Bone marrow aspirate smear
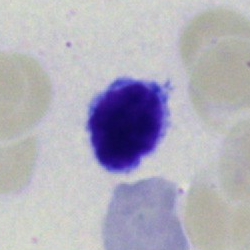

Cell: lymphocyte.